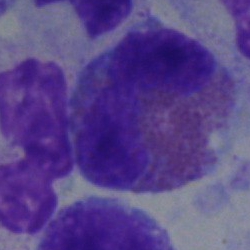
Q: What cell is this?
A: Eosinophilic granulocyte.